Bone marrow smear — 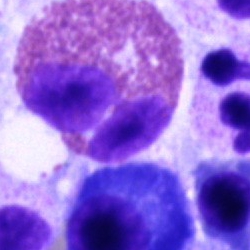

Q: What is shown here?
A: This is an eosinophilic granulocyte.